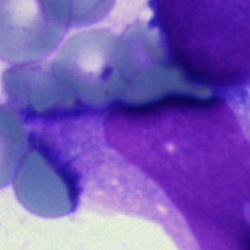 Classification = blast.